Peripheral blood film:
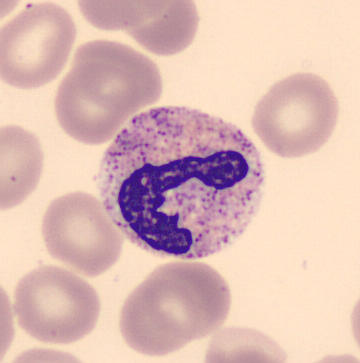Q: What is this?
A: It is a band neutrophil.